250×250 px · bone marrow aspirate smear · cell of interest centered in the field: 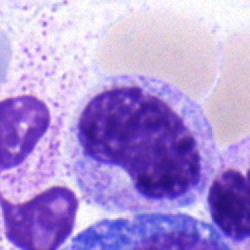The cell shown is a metamyelocyte.